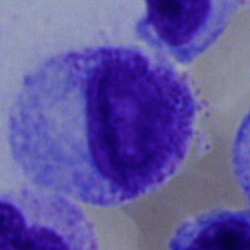
Specimen: bone marrow smear.
Classification: myelocyte.
Lineage: myeloid.